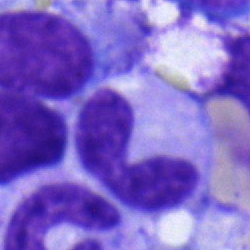
Bone marrow aspirate smear, cell at the center — band neutrophil.